Peripheral blood film
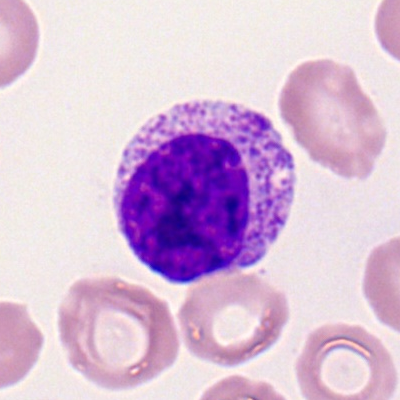Cell type — myelocyte.